Bone marrow smear; cell of interest centered in the field; 250×250:
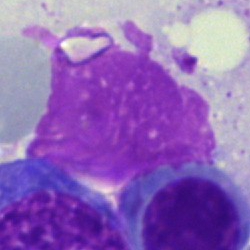
Q: What is shown here?
A: Artefact.